Bone marrow smear
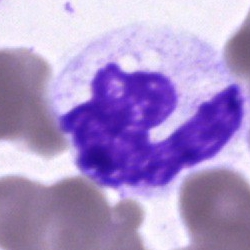
Showing an unidentifiable cell.